Bone marrow aspirate smear:
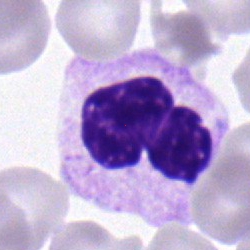

Q: What is shown here?
A: Segmented neutrophil.